40× oil immersion · bone marrow smear.
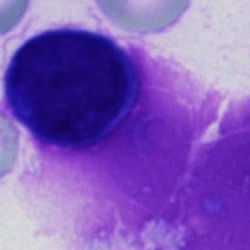 {"cell_type": "unidentifiable cell"}